250×250 px. Pappenheim-stained. Bone marrow aspirate smear.
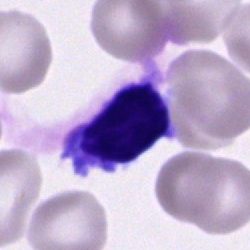
The cell type is lymphocyte.